Bone marrow aspirate smear; cropped around one cell; May-Grünwald-Giemsa/Pappenheim stain: 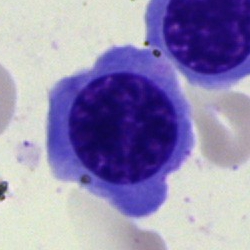

Specimen: bone marrow aspirate smear.
Cell type: nucleated red cell.